Bone marrow smear
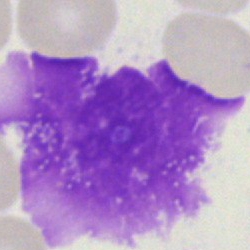
Cell: artifact.